Peripheral blood smear: 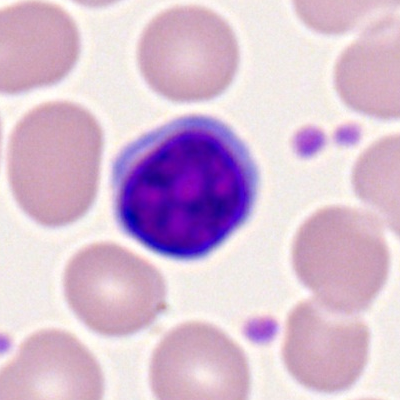

Cell at the center identified as a typical lymphocyte.